Peripheral blood film — 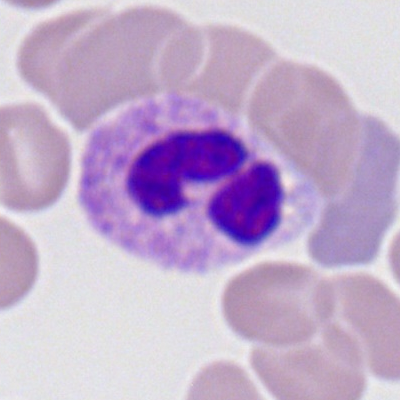
Showing a polymorphonuclear neutrophil.